Bone marrow smear: 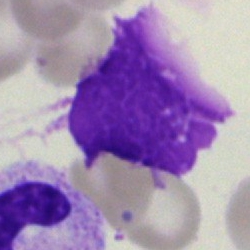

An artifact.